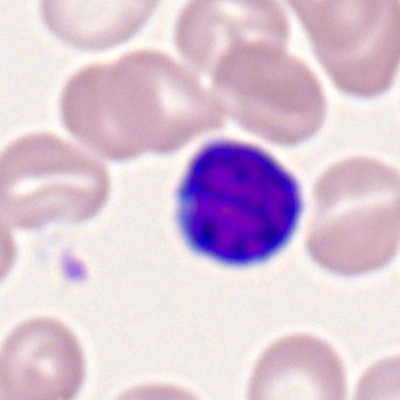 Showing a typical lymphocyte.